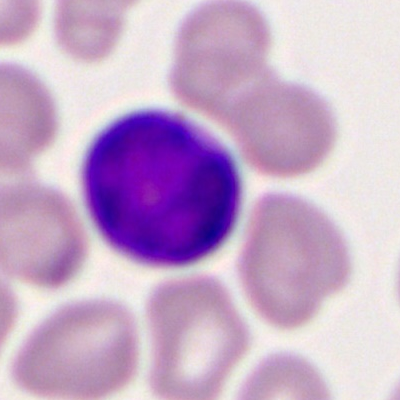Cell at the center identified as a myeloblast.